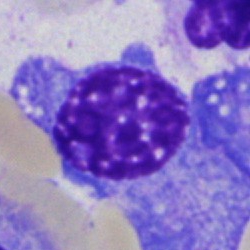Q: What type of cell is this?
A: A plasmacyte.